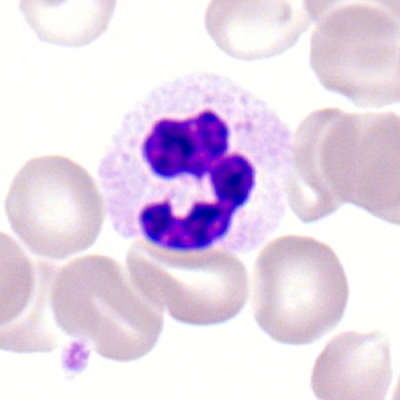A polymorphonuclear neutrophil.